Bone marrow smear:
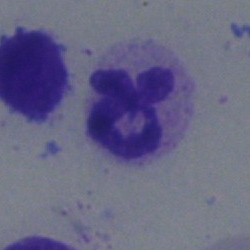

Morphology consistent with a neutrophil (segmented).